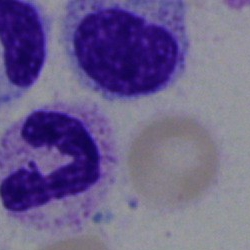Q: What is the morphological classification of this cell?
A: This is a segmented neutrophil.